250×250 · bone marrow aspirate smear
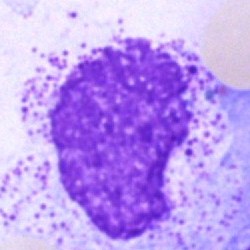
Morphology — monocyte.